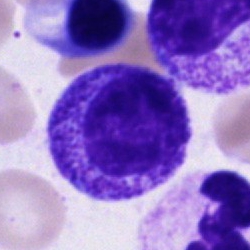

Impression → myelocyte.